Bone marrow aspirate smear:
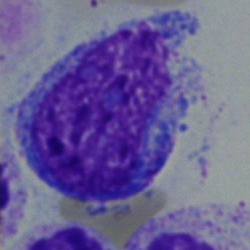

Q: What type of cell is this?
A: Blast cell.